Single-cell crop; brightfield microscopy, 40× oil immersion; bone marrow aspirate smear: 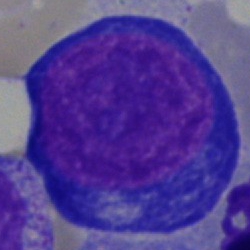Q: Identify the cell.
A: Pronormoblast.